Bone marrow smear. MGG-stained — 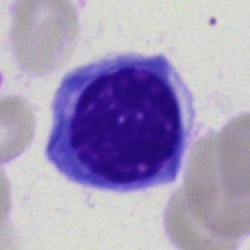 Morphological class = nucleated red cell.